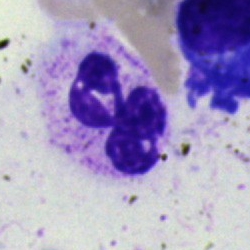
Cell at the center identified as a neutrophil (segmented).